Cropped around one cell · bone marrow aspirate smear:
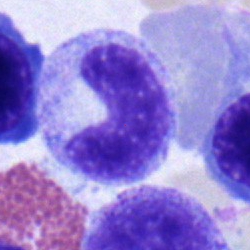
This is a band-form neutrophil.